Bone marrow smear — 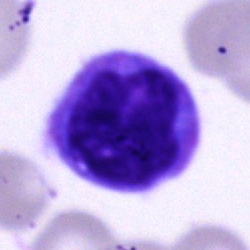Morphology consistent with a monocyte.